Image size 250×250; bone marrow aspirate smear; brightfield, 40× oil-immersion objective
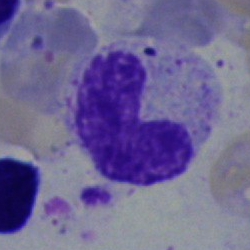 Band neutrophil.